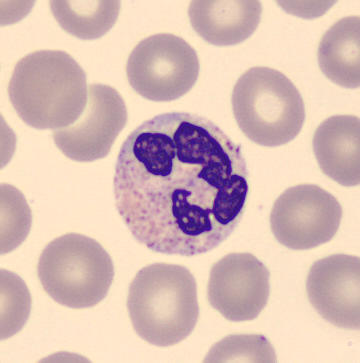 Morphology consistent with a segmented neutrophil.

Acquisition: 360×363 px; peripheral blood smear.